Bone marrow aspirate smear.
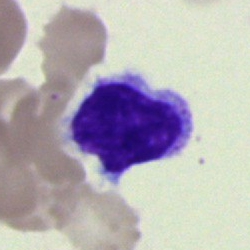{"cell_type": "lymphocyte"}